Cell of interest centered in the field; bone marrow smear; MGG-stained — 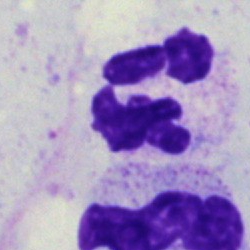

Specimen: bone marrow aspirate smear.
Morphological class: segmented neutrophil.
Lineage: myeloid.